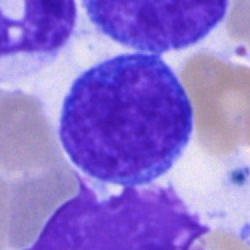 Morphology — monocyte.